Peripheral blood smear — 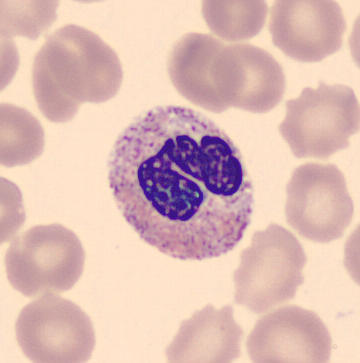 The morphological class is neutrophil (segmented).